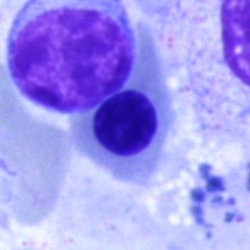 This is a nucleated red cell.